May-Grünwald-Giemsa/Pappenheim stain. 250×250 px. Bone marrow aspirate smear
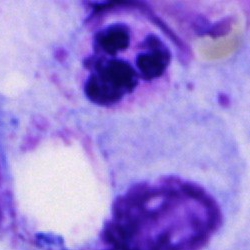 Specimen: bone marrow aspirate smear.
Cell: polymorphonuclear neutrophil.
Lineage: myeloid.